Bone marrow aspirate smear · 250 by 250 pixels
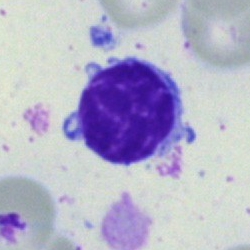 Morphology → lymphocyte.